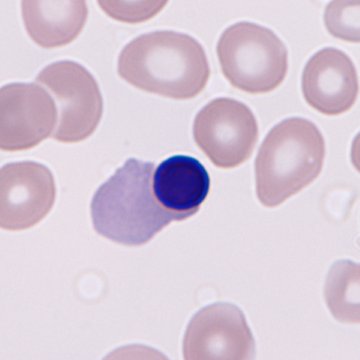
Cell type: nucleated red blood cell.
Cell of interest centered in the field. Peripheral blood smear.